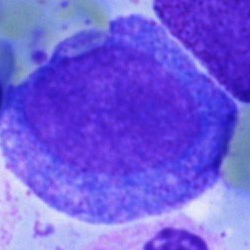 The classification is progranulocyte.